Bone marrow aspirate smear: 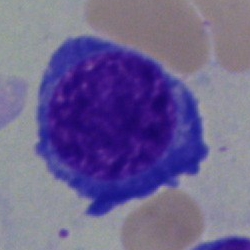
Classification = nucleated red cell.